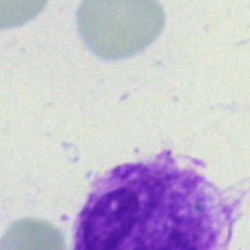
Cell type = artefact.